Peripheral blood film.
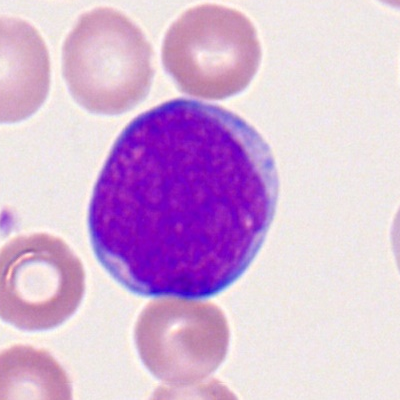 Specimen: peripheral blood film.
Morphological class: myeloid blast.